Bone marrow aspirate smear.
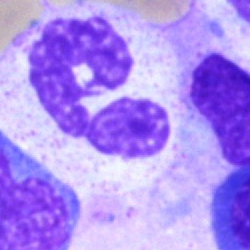

A neutrophil (segmented).